Bone marrow aspirate smear. MGG-stained.
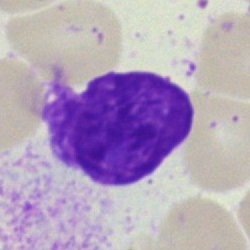
Classification — artifact.